Bone marrow smear — 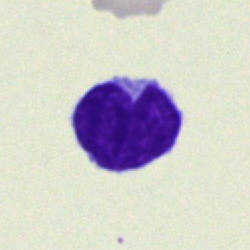
Q: Identify the cell.
A: This is a lymphocyte.